Bone marrow aspirate smear: 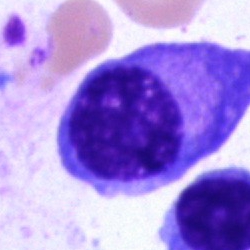
Q: What is the morphological classification of this cell?
A: A plasmacyte.